Peripheral blood film.
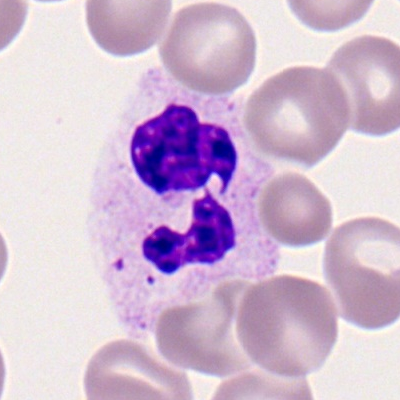 Q: Which cell type is shown here?
A: It is a segmented neutrophil.